Peripheral blood smear.
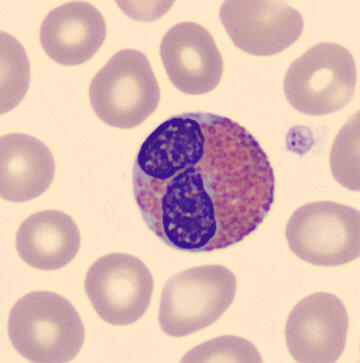
Specimen: peripheral blood smear.
Cell type: eosinophil.
Lineage: myeloid.